Bone marrow aspirate smear.
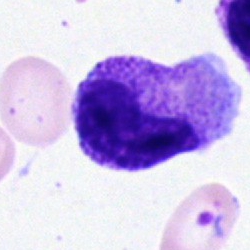

Q: What is shown here?
A: It is a band-form neutrophil.